Bone marrow smear. Single-cell crop: 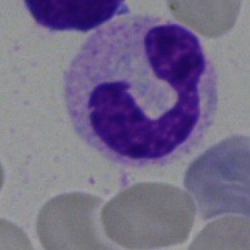 Q: What is the morphological classification of this cell?
A: This is a neutrophil (segmented).